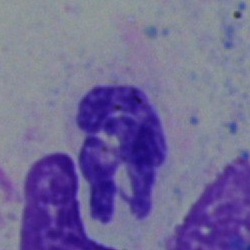
A polymorphonuclear neutrophil on a bone marrow smear.